Bone marrow smear:
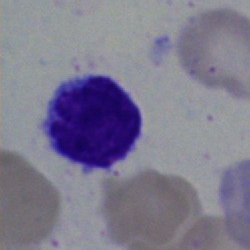

Impression → lymphocyte.